Field centered on one cell · bone marrow smear · image size 250×250: 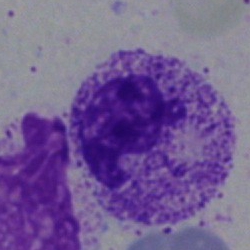 This is a segmented neutrophil.